Bone marrow smear.
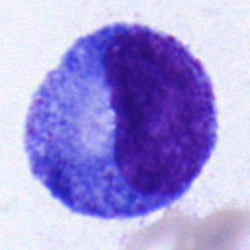
Q: Identify the cell.
A: A progranulocyte.